Bone marrow aspirate smear: 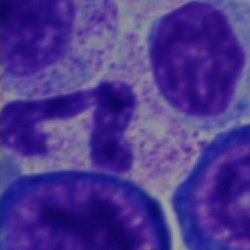
Specimen: bone marrow aspirate smear.
Cell: neutrophil (segmented).